Peripheral blood smear
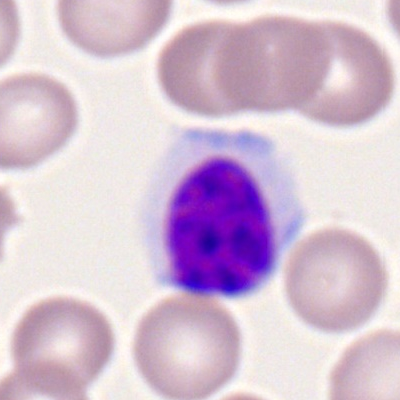
Morphology — typical lymphocyte.